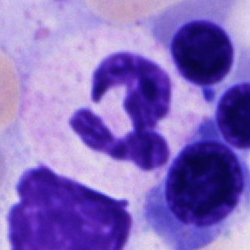

Classification = neutrophil (segmented).